Bone marrow aspirate smear.
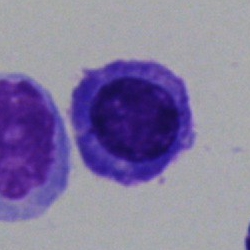 Specimen: bone marrow smear.
Cell type: plasmacyte.